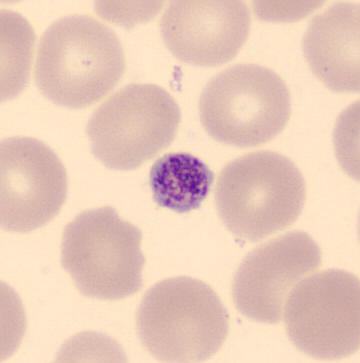

The classification is platelet (thrombocyte).
Image: Peripheral blood smear.